Bone marrow smear: 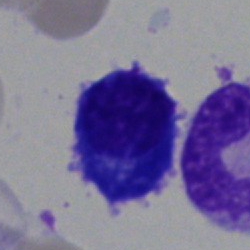

Cell: plasma cell.